Peripheral blood film; M8 digital microscope (Precipoint), 100× oil immersion
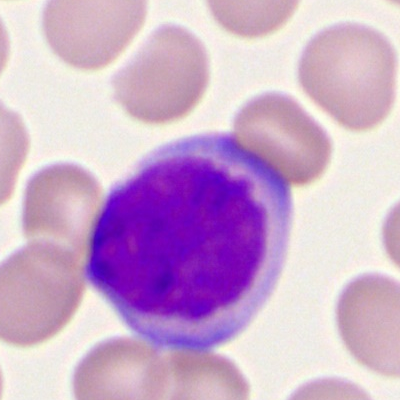Specimen: peripheral blood smear.
Cell type: myeloblast.
Lineage: myeloid.